Bone marrow smear
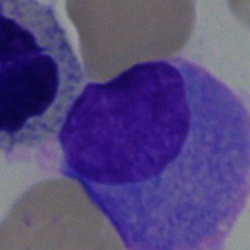

The cell type is plasmacyte.